Image size 400×400; peripheral blood smear
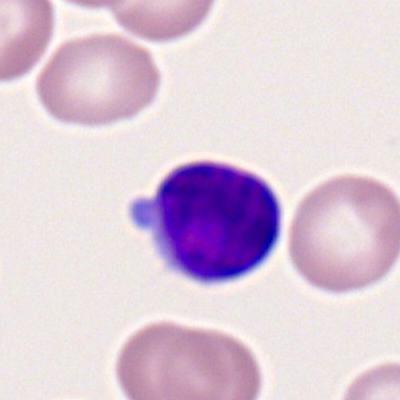Cell type = typical lymphocyte.